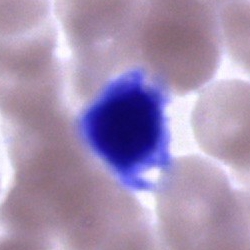Single-cell crop from a bone marrow smear: unidentifiable cell.